Bone marrow aspirate smear · 250 by 250 pixels — 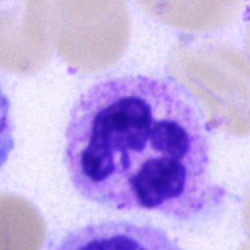

Morphological class — neutrophil (segmented).